Cell of interest centered in the field; bone marrow aspirate smear: 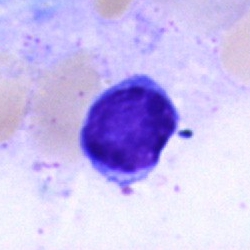 The cell shown is a lymphocyte.